May-Grünwald-Giemsa stain · single-cell crop · bone marrow aspirate smear.
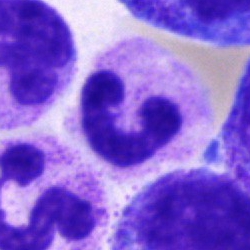

Morphological class — neutrophil (segmented).